Bone marrow aspirate smear.
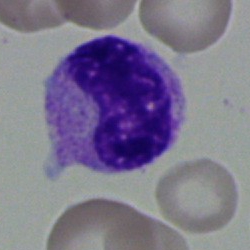

Specimen: bone marrow smear.
Cell type: metamyelocyte.
Lineage: myeloid.